MGG-stained. 40× objective, oil immersion. Bone marrow smear.
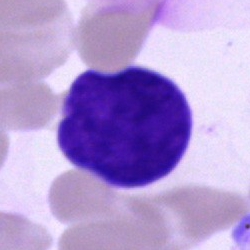

Showing an artefact.